May-Grünwald-Giemsa stain. Bone marrow smear
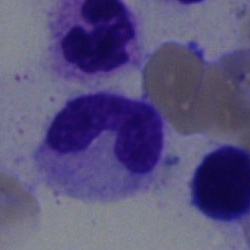Q: Identify the cell.
A: A band neutrophil.